M8 digital microscope (Precipoint), 100× oil immersion; peripheral blood smear; 400×400:
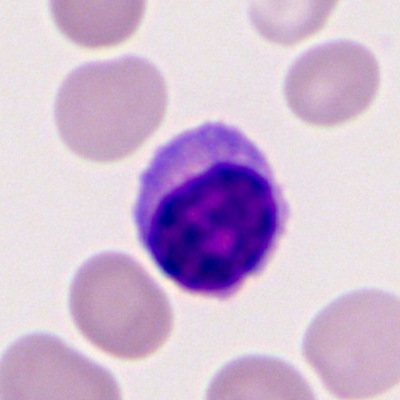 Cell = typical lymphocyte.